Peripheral blood smear
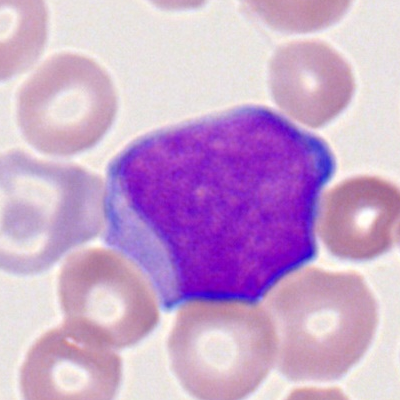

Q: What is shown here?
A: A myeloblast.